Bone marrow smear; brightfield microscopy, 40× oil immersion:
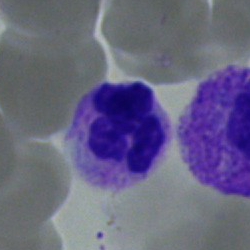
Classification — segmented neutrophil.